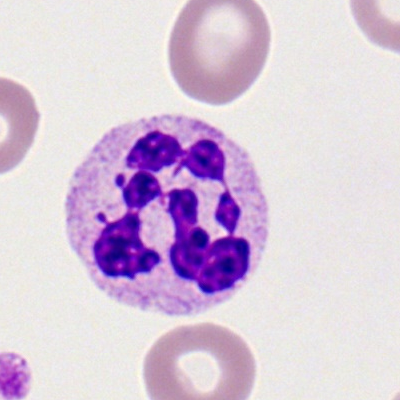
Q: Which cell type is shown here?
A: This is a polymorphonuclear neutrophil.